Bone marrow smear
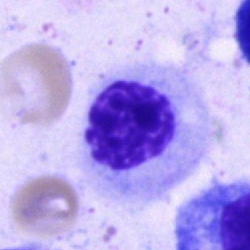Morphological class = nucleated red blood cell.